Bone marrow aspirate smear
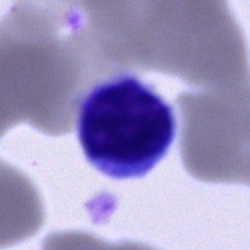Morphological class: lymphocyte.